Bone marrow aspirate smear: 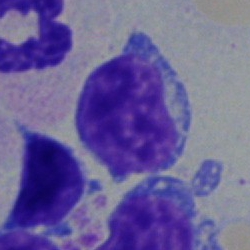

Classification — lymphocyte.